40× objective, oil immersion. May-Grünwald-Giemsa stain. Bone marrow smear: 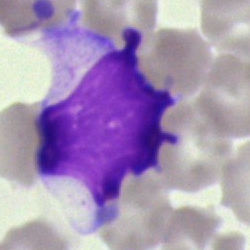
The cell type is artifact.